Peripheral blood film
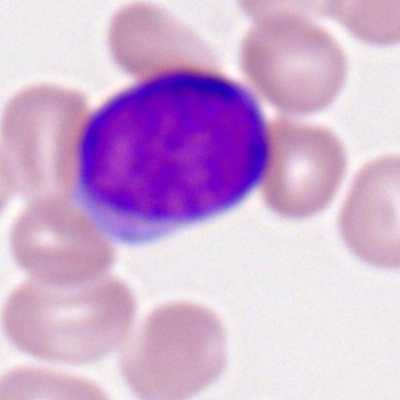

Cell = myeloblast.